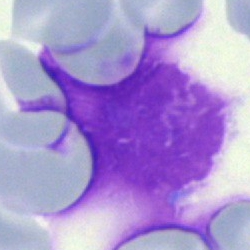

Single-cell crop from a bone marrow smear: artefact.